Bone marrow aspirate smear
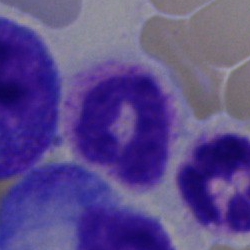 This is a neutrophil (segmented).